Bone marrow smear — 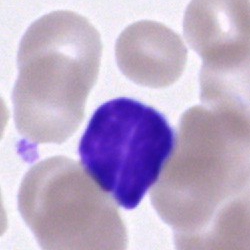

Specimen: bone marrow aspirate smear.
Cell: lymphocyte.